Bone marrow aspirate smear
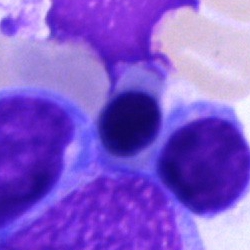

Morphological class: normoblast.